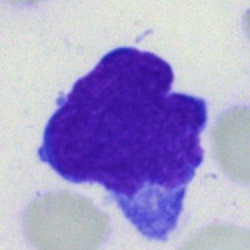

Specimen: bone marrow aspirate smear.
Morphological class: blast cell.